Bone marrow aspirate smear:
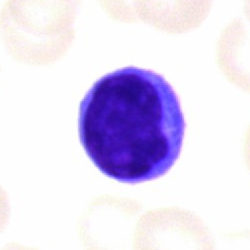 Specimen: bone marrow smear.
Morphological class: lymphocyte.
Lineage: lymphoid.